Field centered on one cell. 250×250 px. Bone marrow smear — 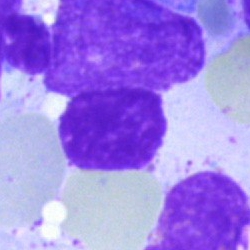

Morphological class — artefact.